100× oil immersion; peripheral blood smear
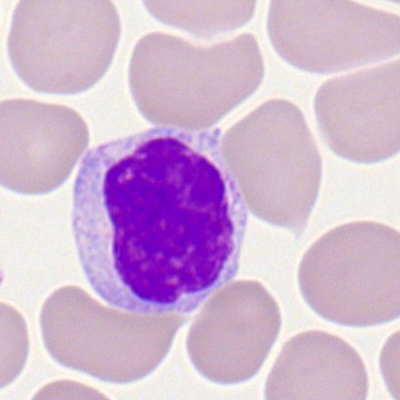This is a lymphocyte.